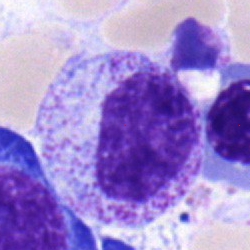 Cell — myelocyte.